Bone marrow aspirate smear. Cell of interest centered in the field — 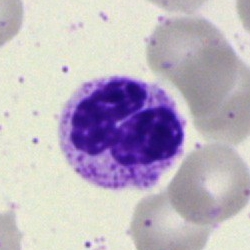
Cell — segmented neutrophil.